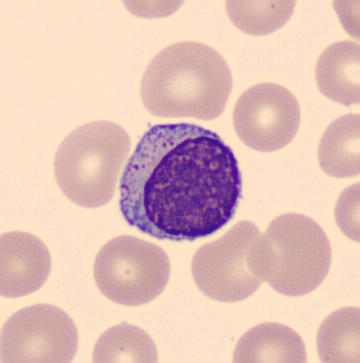
This is a lymphocyte.
Peripheral blood smear.